250×250 px. Bone marrow aspirate smear. Cropped around one cell — 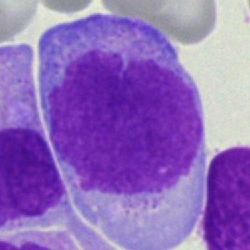
Showing a blast.